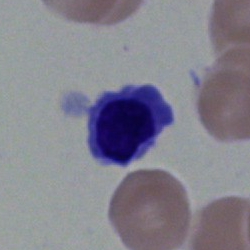
Classification: erythroblast.